Bone marrow smear
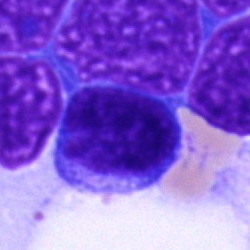

Q: What is shown here?
A: It is an unidentifiable cell.